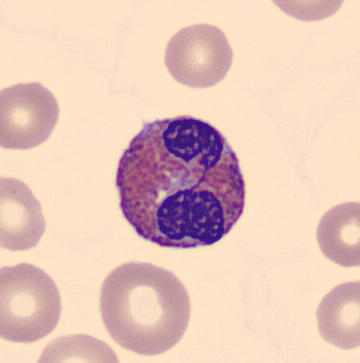

Specimen: peripheral blood film.
Cell type: eosinophil.